Peripheral blood smear. 400×400 — 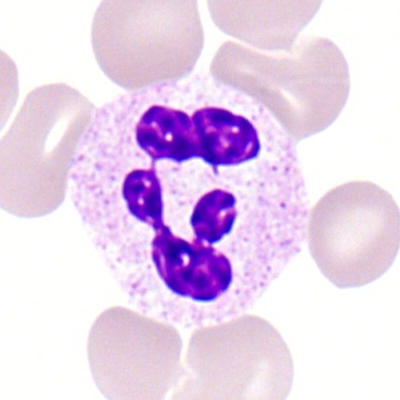
Morphology consistent with a polymorphonuclear neutrophil.